Bone marrow aspirate smear.
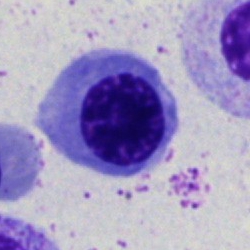 Nucleated red blood cell.